Bone marrow smear
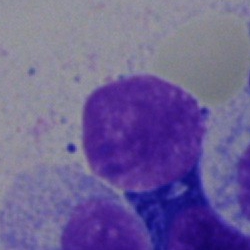Q: What is shown here?
A: This is an artefact.